40× oil immersion; field centered on one cell; bone marrow smear.
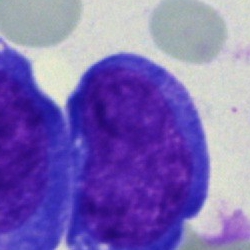

Specimen: bone marrow aspirate smear.
Morphological class: blast cell.